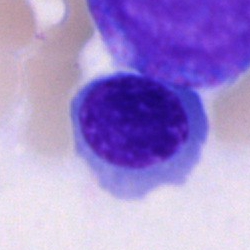

Morphological class: erythroblast.